May-Grünwald-Giemsa stain. 250×250 px. Bone marrow aspirate smear
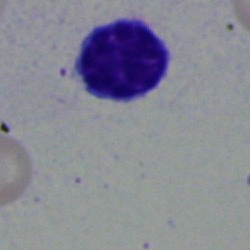

Lymphocyte.